Bone marrow aspirate smear:
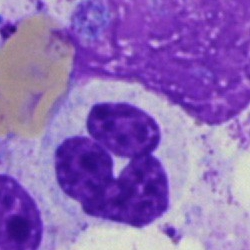Segmented neutrophil.